Bone marrow aspirate smear · 250×250 — 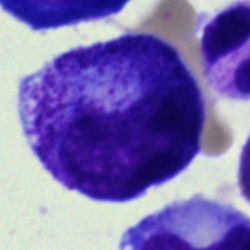Morphology consistent with a progranulocyte.